Brightfield, 40× oil-immersion objective; bone marrow smear — 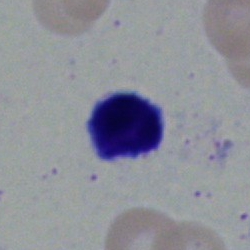

Showing a lymphocyte.